MGG stain. Peripheral blood smear.
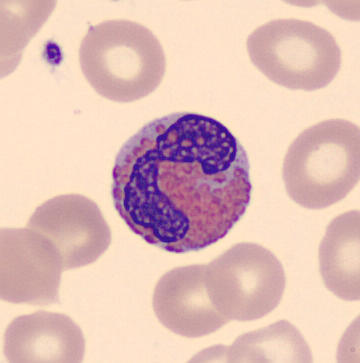 Morphology — eosinophil.